Peripheral blood film; brightfield, 100× oil-immersion objective; cropped around one cell
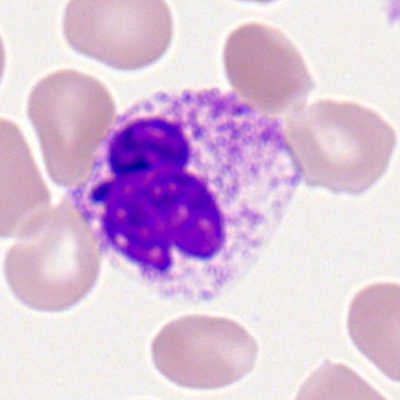Morphology → segmented neutrophil.